Bone marrow smear — 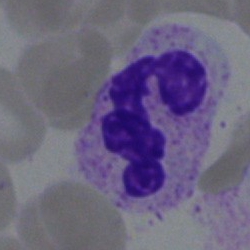

Classification = polymorphonuclear neutrophil.